Brightfield, 40× oil-immersion objective; bone marrow smear; cell of interest centered in the field.
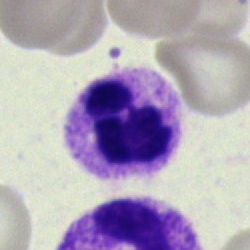

A neutrophil (segmented).